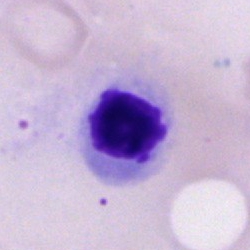Single-cell crop from a bone marrow smear: erythroblast.